Peripheral blood film.
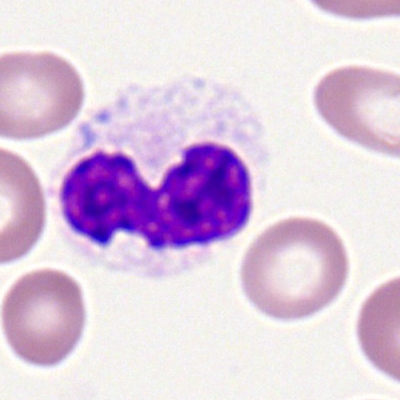Showing a polymorphonuclear neutrophil.